Image size 250×250; bone marrow smear; field centered on one cell:
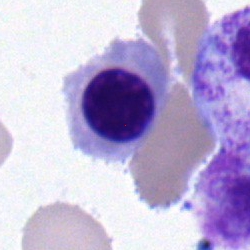
Q: Identify the cell.
A: An erythroblast.